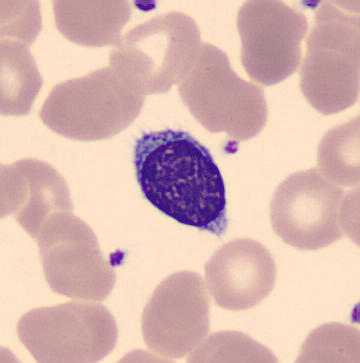 Q: Which cell type is shown here?
A: This is a lymphocyte.